Pappenheim-stained · bone marrow aspirate smear
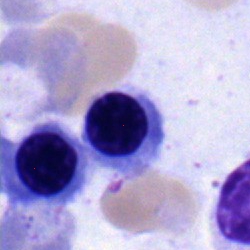
Specimen: bone marrow aspirate smear.
Cell type: nucleated red blood cell.
Lineage: erythroid.